Bone marrow smear
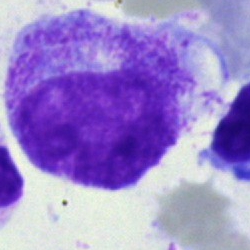Cell type: myelocyte.